Bone marrow aspirate smear
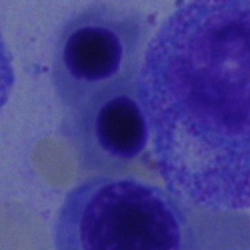Impression → nucleated red blood cell.